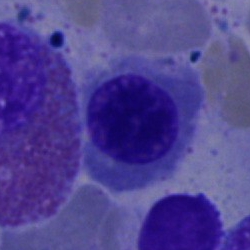Morphology → stab cell.